Bone marrow smear: 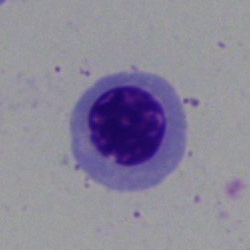

Morphological class — normoblast.